Peripheral blood film:
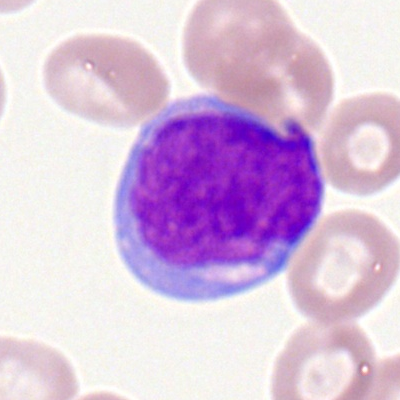

Morphological class = myeloid blast.